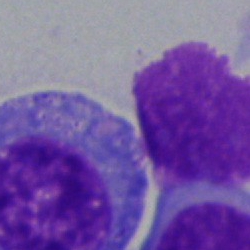Specimen: bone marrow aspirate smear.
Morphological class: blast.